Peripheral blood smear. 400 by 400 pixels. M8 digital microscope (Precipoint), 100× oil immersion:
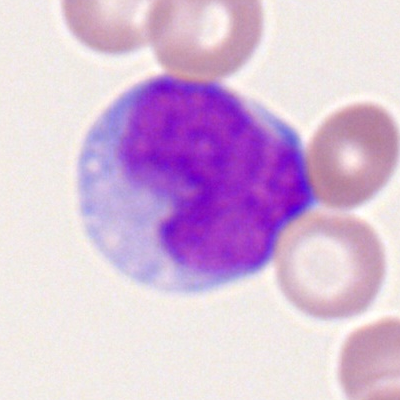
Morphology — myeloid blast.